Bone marrow aspirate smear — 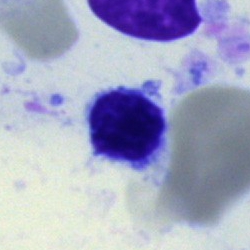
Cell at the center identified as a lymphocyte.